Peripheral blood smear
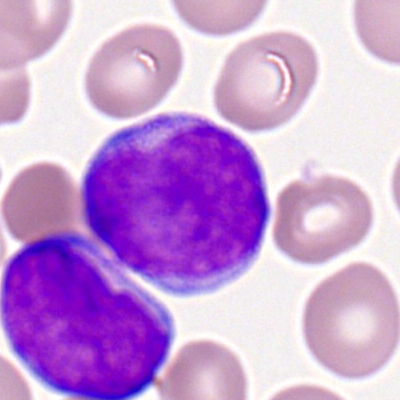 Q: Identify the cell.
A: Myeloid blast.